Bone marrow smear.
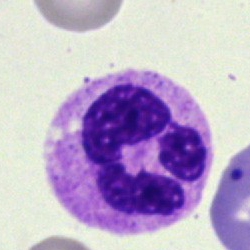

Cell type: neutrophil (segmented).